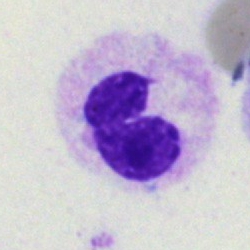

Morphological class: segmented neutrophil.